Bone marrow smear
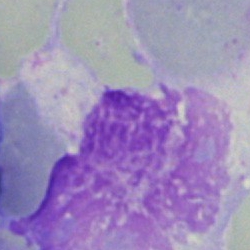The morphological class is artefact.